Bone marrow smear: 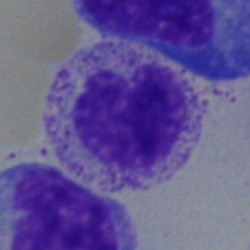Morphology — metamyelocyte.